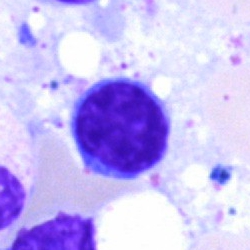Specimen: bone marrow aspirate smear.
Cell: lymphocyte.
Lineage: lymphoid.